250×250 px · bone marrow smear.
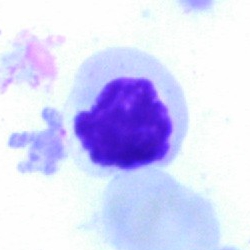
Q: Which cell type is shown here?
A: Lymphocyte.